40× oil immersion. Bone marrow aspirate smear. Pappenheim-stained.
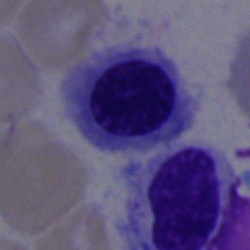
Impression — nucleated red blood cell.